Cell of interest centered in the field · 250 by 250 pixels · bone marrow aspirate smear — 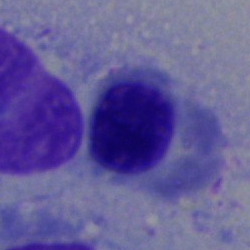

Morphology → nucleated red blood cell.